Pappenheim-stained · bone marrow smear.
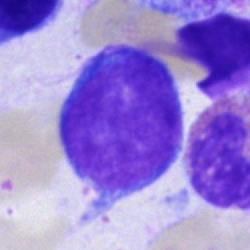

Specimen: bone marrow smear.
Cell: blast cell.